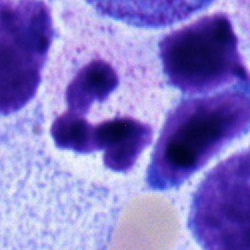 Impression → polymorphonuclear neutrophil.